400×400; single-cell crop; peripheral blood smear:
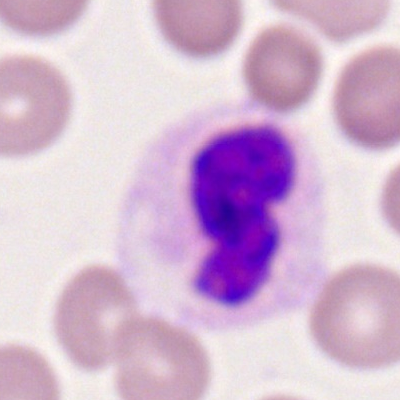 Q: What cell is this?
A: A polymorphonuclear neutrophil.